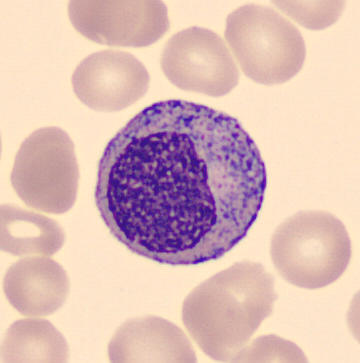
Peripheral blood film.

Morphology consistent with a progranulocyte.